Bone marrow aspirate smear. 40× objective, oil immersion.
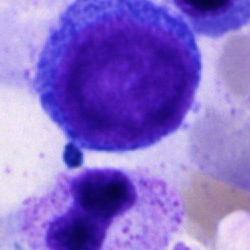

Showing a pronormoblast.